Peripheral blood film:
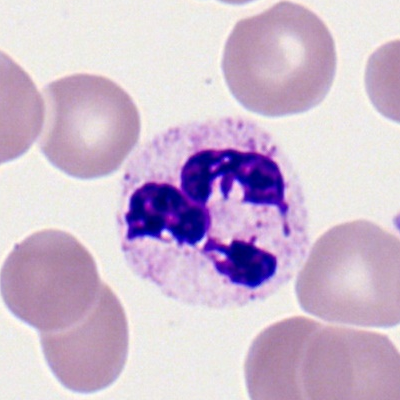
Cell = neutrophil (segmented).